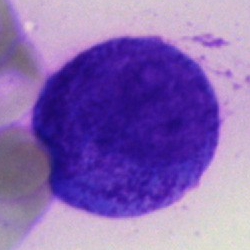This is a promyelocyte.